Bone marrow aspirate smear: 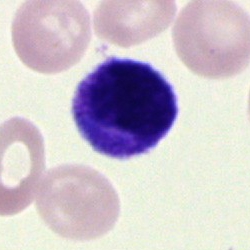

Classification = lymphocyte.